Bone marrow smear; May-Grünwald-Giemsa/Pappenheim stain; 250×250 px:
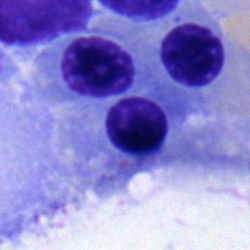 {"cell_type": "nucleated red cell", "lineage": "erythroid"}